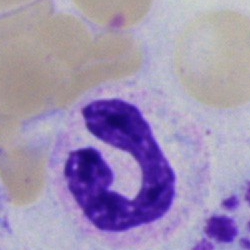

Specimen: bone marrow smear.
Morphological class: polymorphonuclear neutrophil.